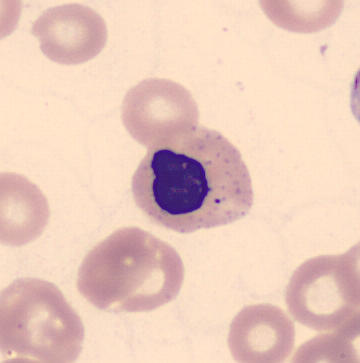
A normoblast. Image: Peripheral blood smear.